May-Grünwald-Giemsa stain; bone marrow aspirate smear
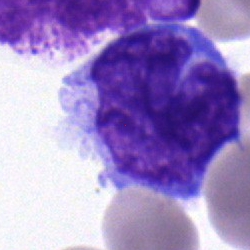Q: What cell is this?
A: Monocyte.